MGG-stained. Bone marrow aspirate smear: 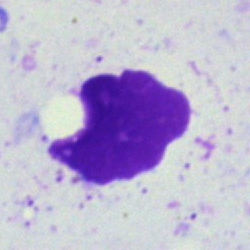
Artifact.